250×250. May-Grünwald-Giemsa/Pappenheim stain. Bone marrow smear — 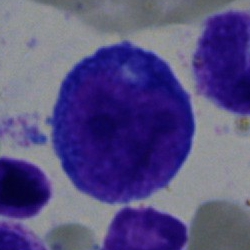
Q: What cell is this?
A: This is a progranulocyte.